250 by 250 pixels · bone marrow aspirate smear.
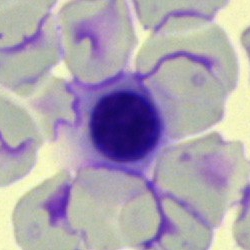

{"cell_type": "nucleated red cell", "lineage": "erythroid"}